Bone marrow smear: 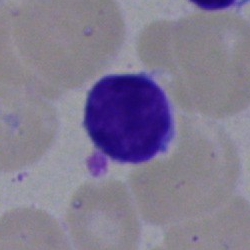Showing a lymphocyte.